May-Grünwald-Giemsa stain; bone marrow aspirate smear; image size 250×250:
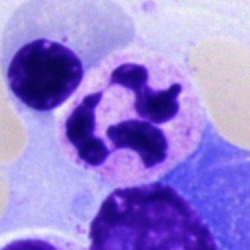

Q: Which cell type is shown here?
A: It is a polymorphonuclear neutrophil.